Bone marrow smear: 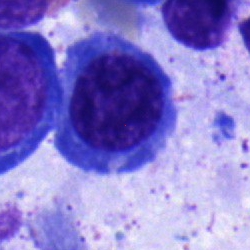
Showing a nucleated red cell.